May-Grünwald-Giemsa stain; 250×250; bone marrow aspirate smear.
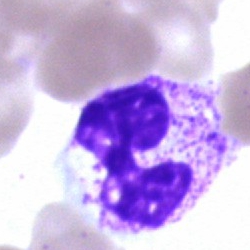
Impression — neutrophil (segmented).